Bone marrow smear:
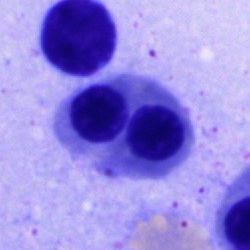 Morphology consistent with a normoblast.